Bone marrow aspirate smear: 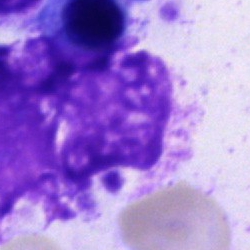

Specimen: bone marrow smear.
Cell type: artifact.